Bone marrow smear; cell of interest centered in the field: 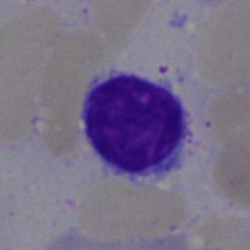 Specimen: bone marrow smear.
Cell: lymphocyte.